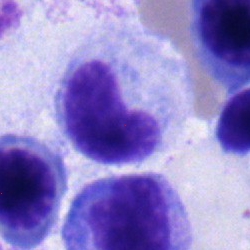

Bone marrow aspirate smear, cell at the center — metamyelocyte.